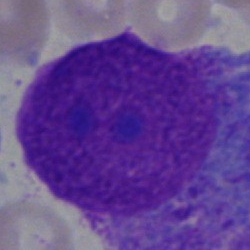

Showing an artifact.